Bone marrow aspirate smear. Field centered on one cell:
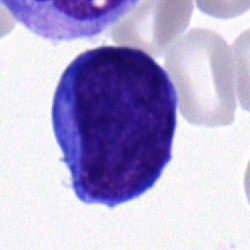
Specimen: bone marrow aspirate smear.
Classification: blast.